250 by 250 pixels. Bone marrow smear. MGG-stained:
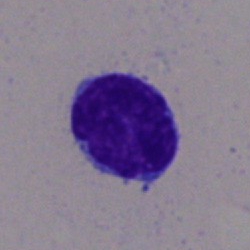

{"cell_type": "lymphocyte"}